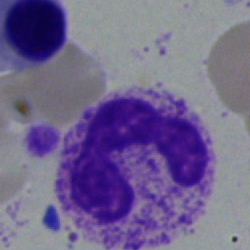
Q: Which cell type is shown here?
A: A polymorphonuclear neutrophil.